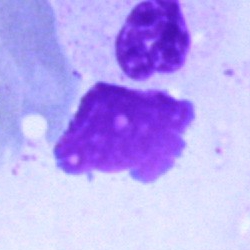 {"cell_type": "artefact"}